Cell of interest centered in the field. Bone marrow smear.
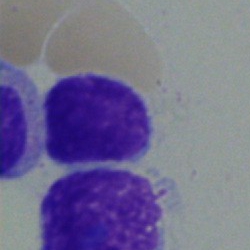 Cell — lymphocyte.